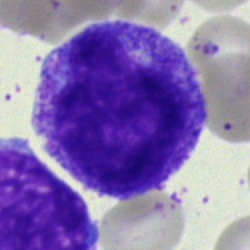Bone marrow smear showing a promyelocyte.